Bone marrow smear
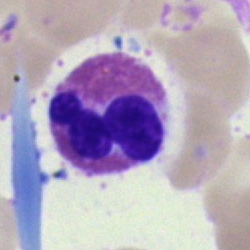Morphology — eosinophil.